Bone marrow smear · 40× oil immersion.
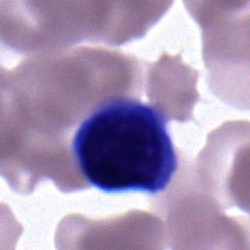

This is an erythroblast.